Bone marrow smear — 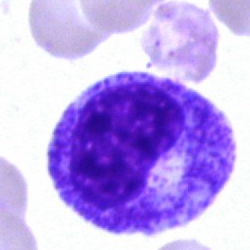
Q: What cell is this?
A: It is a metamyelocyte.